Bone marrow aspirate smear. 40× objective, oil immersion: 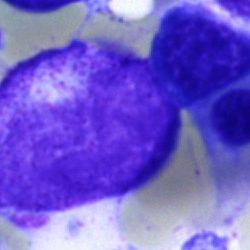 Impression — myelocyte.